Bone marrow aspirate smear.
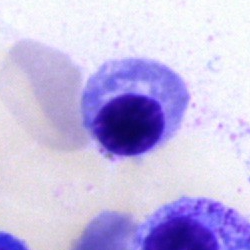A normoblast.